Brightfield, 100× oil-immersion objective. Peripheral blood film — 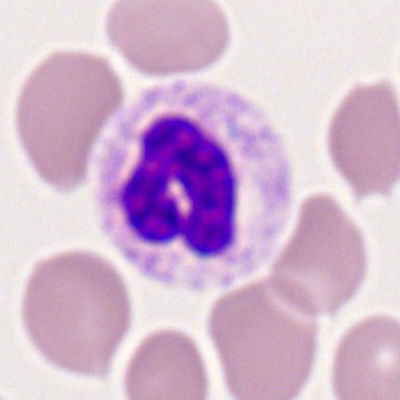
Showing a neutrophil (segmented).